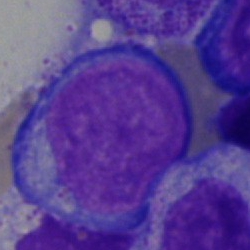

A pronormoblast on a bone marrow smear.